Bone marrow smear:
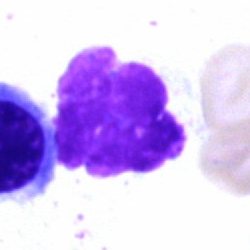

Specimen: bone marrow aspirate smear.
Cell: artifact.